Image size 250×250; bone marrow smear; single-cell crop.
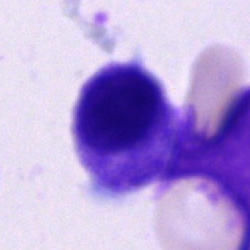
Morphology → unidentifiable cell.